Peripheral blood smear. Image size 400×400.
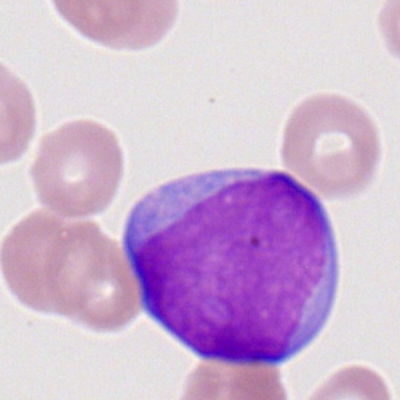

Specimen: peripheral blood film.
Morphological class: myeloid blast.